Bone marrow aspirate smear. Cell of interest centered in the field: 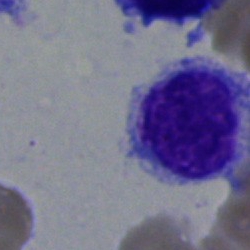The cell is lymphocyte.